Bone marrow smear
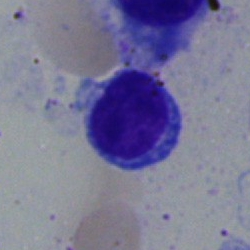Q: Which cell type is shown here?
A: A lymphocyte.